May-Grünwald-Giemsa/Pappenheim stain. 40× oil immersion. Bone marrow aspirate smear — 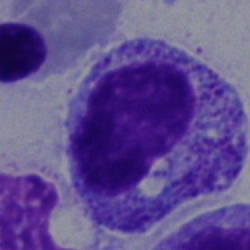 Cell at the center identified as a myelocyte.